Bone marrow smear:
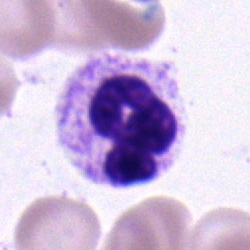

The cell shown is a segmented neutrophil.